Brightfield microscopy, 40× oil immersion; bone marrow smear; MGG-stained.
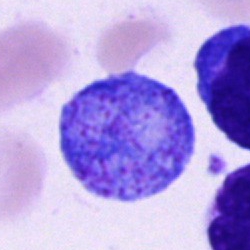 Classification: artifact.